Bone marrow smear — 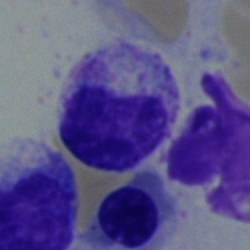Classification = myelocyte.